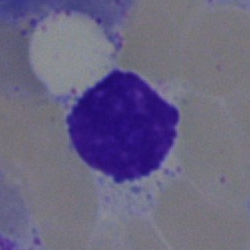

Morphological class — lymphocyte.